Bone marrow aspirate smear
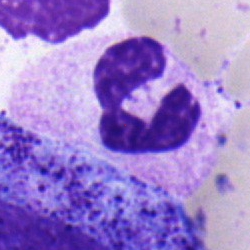

This is a polymorphonuclear neutrophil.